Bone marrow smear; single-cell crop: 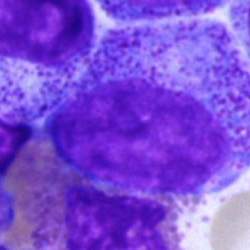Classification = progranulocyte.